Bone marrow aspirate smear — 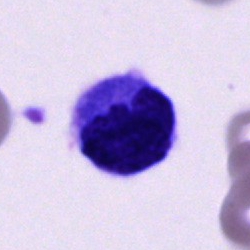This is an unidentifiable cell.